Bone marrow smear.
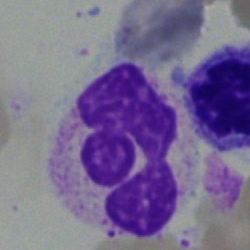
{"cell_type": "basophil"}